Bone marrow aspirate smear; 40× objective, oil immersion: 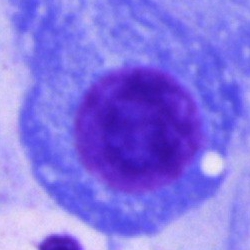

{"cell_type": "plasma cell", "lineage": "lymphoid"}